Cell of interest centered in the field; bone marrow smear
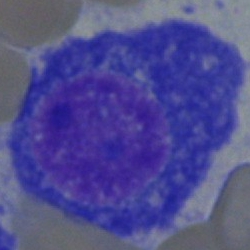 Morphology — plasma cell.